Brightfield, 40× oil-immersion objective. Bone marrow aspirate smear:
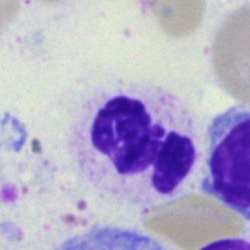 Showing a polymorphonuclear neutrophil.